250×250 · field centered on one cell · bone marrow smear: 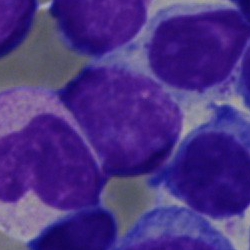

Q: Identify the cell.
A: A lymphocyte.